Bone marrow smear.
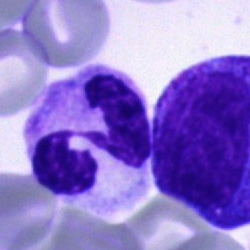 Impression — segmented neutrophil.